Pappenheim-stained · single-cell crop · bone marrow aspirate smear.
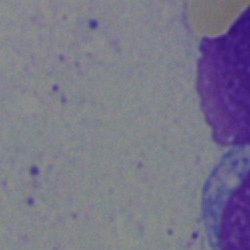Impression — artefact.